Bone marrow aspirate smear · May-Grünwald-Giemsa stain.
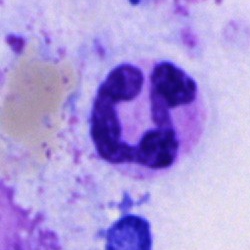

Q: Identify the cell.
A: A segmented neutrophil.